Bone marrow smear.
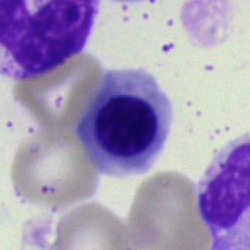Specimen: bone marrow aspirate smear.
Cell type: nucleated red cell.
Lineage: erythroid.